Cropped around one cell. Bone marrow aspirate smear. 40× objective, oil immersion — 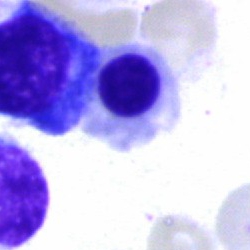

Morphological class: nucleated red blood cell.